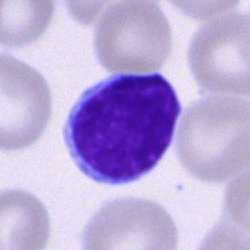The cell shown is a lymphocyte.